Bone marrow smear: 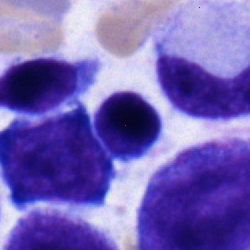A lymphocyte.